Bone marrow aspirate smear.
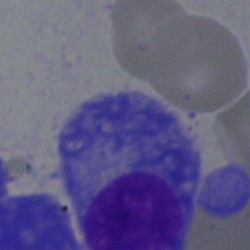Morphology consistent with a plasma cell.